Bone marrow aspirate smear
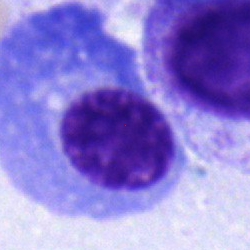
Q: Identify the cell.
A: Plasmacyte.